Bone marrow smear. Brightfield microscopy, 40× oil immersion:
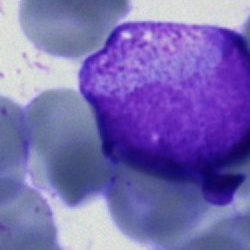 Q: What type of cell is this?
A: It is a blast.